250×250 px · bone marrow aspirate smear: 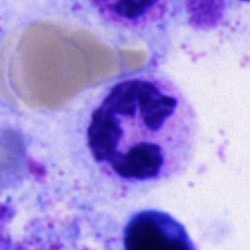
Cell: polymorphonuclear neutrophil.